250×250; bone marrow smear:
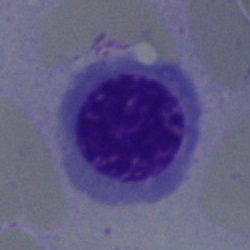

Showing an erythroblast.